Bone marrow smear.
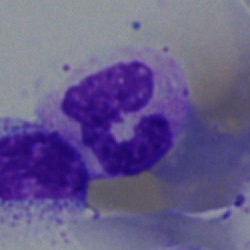

Q: What type of cell is this?
A: This is a segmented neutrophil.